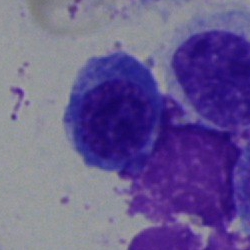 Showing an erythroblast.